Bone marrow smear.
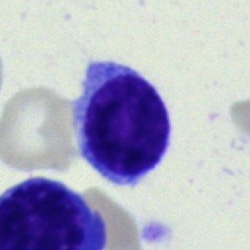This is a lymphocyte.